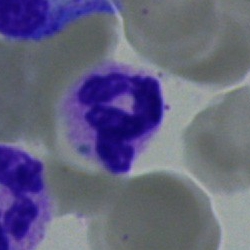The cell is neutrophil (segmented).